Bone marrow aspirate smear:
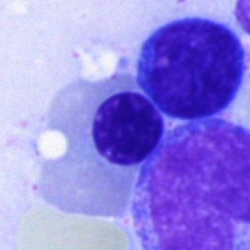 Showing an erythroblast.